Bone marrow smear; MGG-stained: 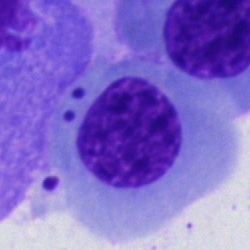

Showing a nucleated red cell.